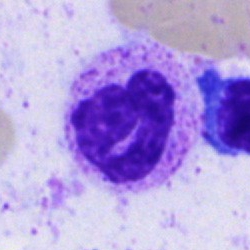 A neutrophil (segmented) on a bone marrow smear.